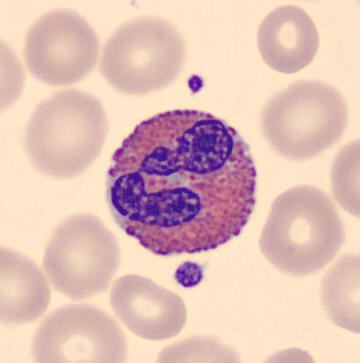
Specimen: peripheral blood film.
Classification: eosinophil.
Lineage: myeloid.